Peripheral blood smear.
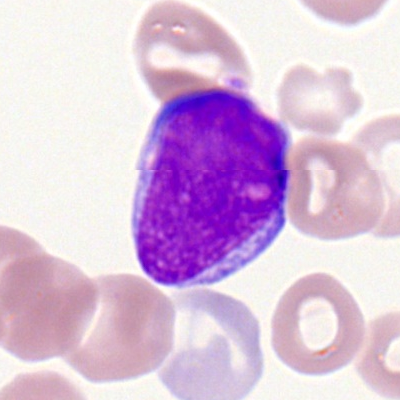The cell type is myeloid blast.